Bone marrow aspirate smear. 250×250 px.
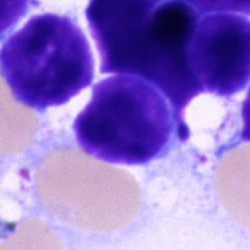
{"cell_type": "lymphocyte"}